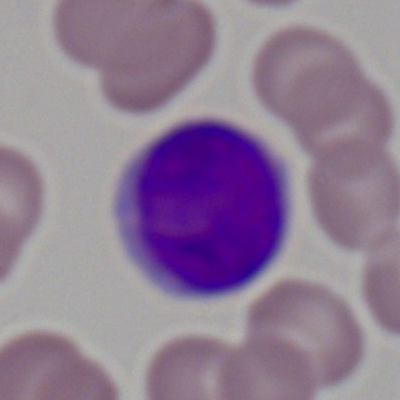

Cell at the center identified as a myeloid blast.